Bone marrow aspirate smear.
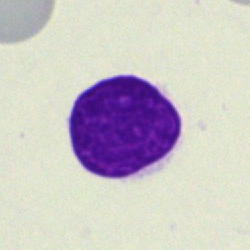

Classification — unidentifiable cell.